Peripheral blood smear:
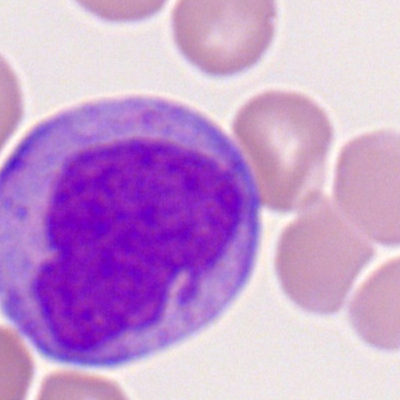

Impression — monocyte.